Bone marrow smear.
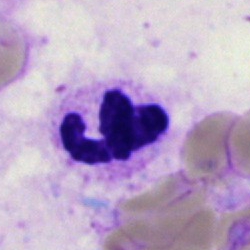
{"cell_type": "polymorphonuclear neutrophil", "lineage": "myeloid"}